Bone marrow smear. 250 by 250 pixels:
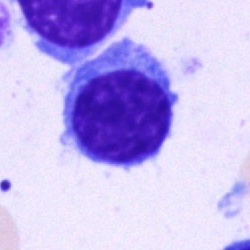
Showing a lymphocyte.